Bone marrow aspirate smear:
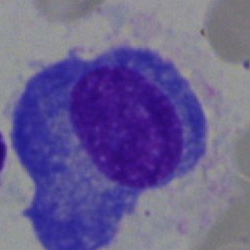
Plasmacyte.